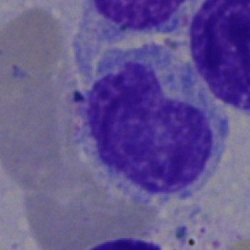
{"cell_type": "metamyelocyte"}